Bone marrow smear — 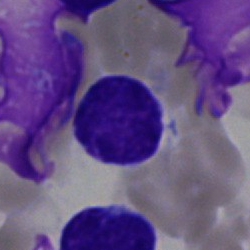A lymphocyte.